Bone marrow aspirate smear: 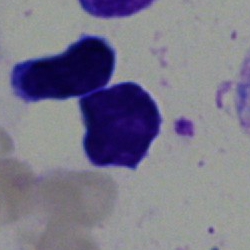
A lymphocyte.